Bone marrow aspirate smear
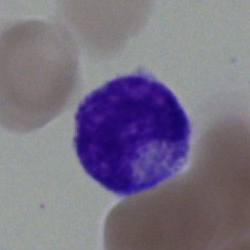
Q: Identify the cell.
A: A myelocyte.